Bone marrow smear — 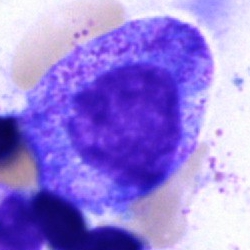

Specimen: bone marrow smear.
Cell: promyelocyte.
Lineage: myeloid.